Bone marrow aspirate smear: 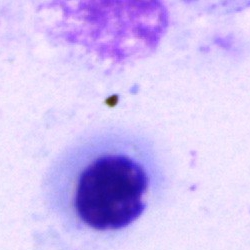

Morphology consistent with a nucleated red blood cell.